40× oil immersion; bone marrow smear; 250×250:
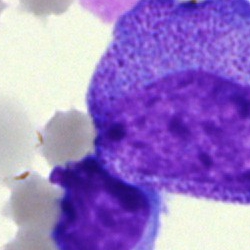

{"cell_type": "promyelocyte"}